Bone marrow smear — 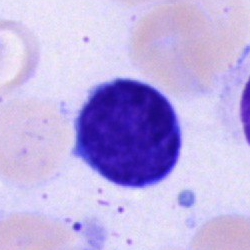 A lymphocyte.